Bone marrow aspirate smear.
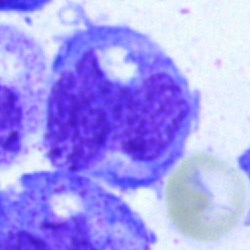
Q: What type of cell is this?
A: A monocyte.